Cell of interest centered in the field; bone marrow aspirate smear: 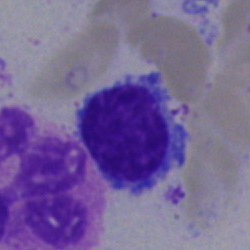 Morphological class — lymphocyte.